Bone marrow smear: 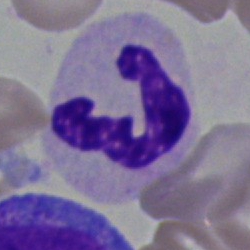 A polymorphonuclear neutrophil.